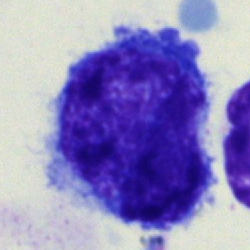 Q: Which cell type is shown here?
A: Blast.